100× objective, oil immersion; 400 by 400 pixels; peripheral blood film.
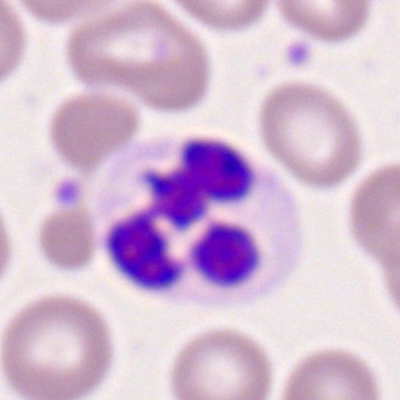Morphology consistent with a neutrophil (segmented).